Peripheral blood smear · 100× oil immersion, 14.14 px/µm · Romanowsky-stained
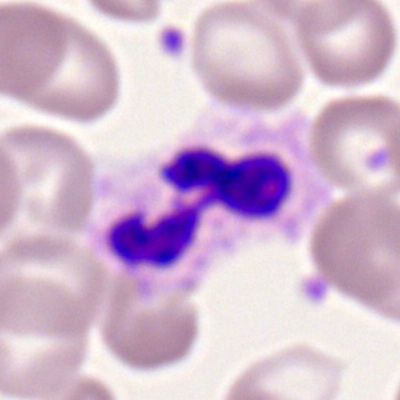Morphological class = neutrophil (segmented).